Peripheral blood smear — 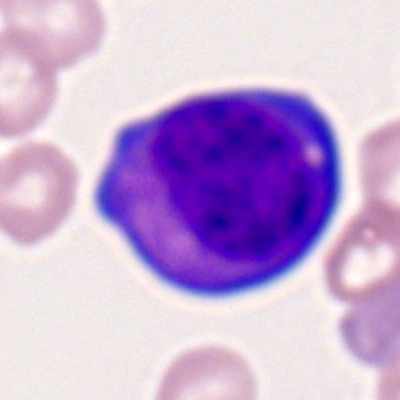 Specimen: peripheral blood film.
Classification: myeloid blast.
Lineage: myeloid.